Bone marrow smear.
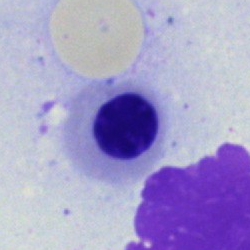
Classification = erythroblast.